Bone marrow smear:
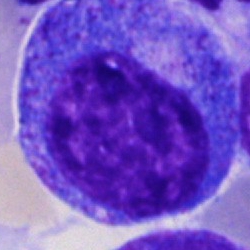
Q: What is the morphological classification of this cell?
A: Promyelocyte.